Bone marrow smear · field centered on one cell · 40× objective, oil immersion: 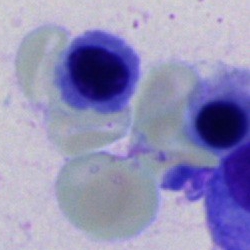 Morphology → nucleated red blood cell.